May-Grünwald-Giemsa stain. Bone marrow aspirate smear — 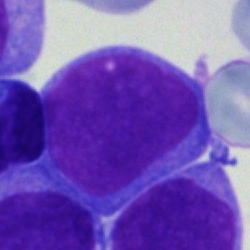

The classification is blast.